Bone marrow smear · brightfield microscopy, 40× oil immersion · image size 250×250.
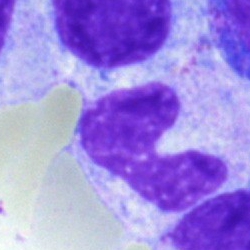

Morphology — band neutrophil.